Bone marrow smear.
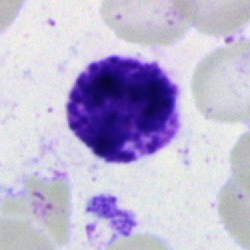
Impression → basophilic granulocyte.